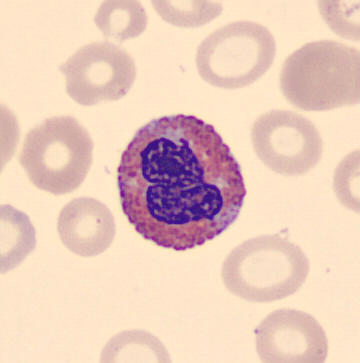
The cell is eosinophilic granulocyte.